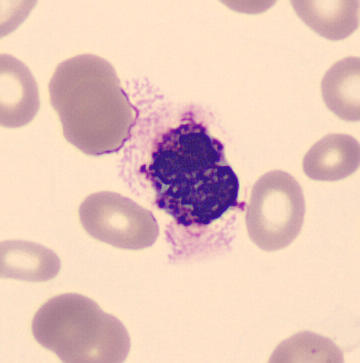
Peripheral blood film.

Impression — basophil.